Bone marrow aspirate smear — 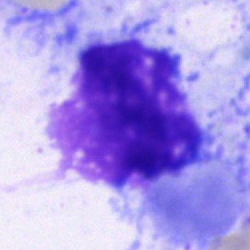This is an artifact.